Bone marrow smear:
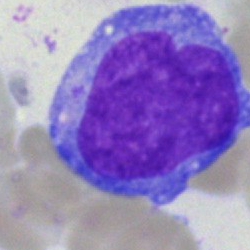 A blast cell.